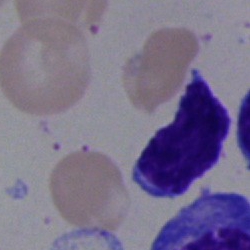

Cell type: lymphocyte.